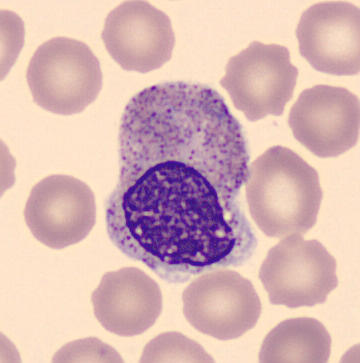Image: Peripheral blood film.
The cell is myelocyte.